Bone marrow aspirate smear — 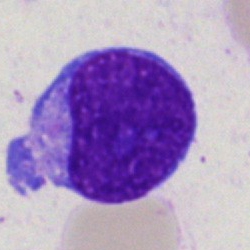
Cell — blast.